Bone marrow aspirate smear
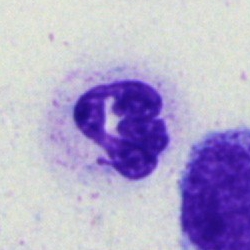{"cell_type": "polymorphonuclear neutrophil", "lineage": "myeloid"}